Bone marrow aspirate smear:
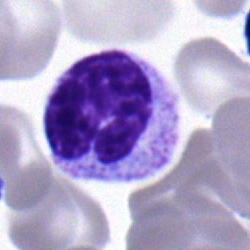
Cell at the center identified as a neutrophil (band).